Bone marrow smear. Brightfield, 40× oil-immersion objective: 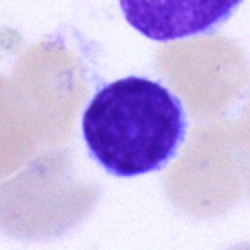Showing a lymphocyte.